Bone marrow smear: 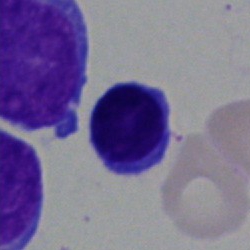
The cell type is lymphocyte.